Bone marrow smear — 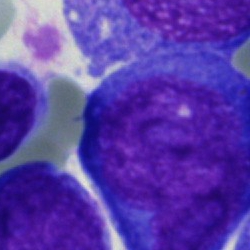 Morphology consistent with a blast cell.